40× objective, oil immersion · bone marrow aspirate smear — 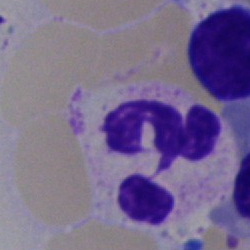 A polymorphonuclear neutrophil.